Bone marrow smear
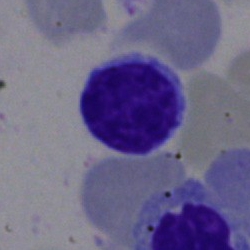

{"cell_type": "lymphocyte"}